Peripheral blood film. 400 by 400 pixels — 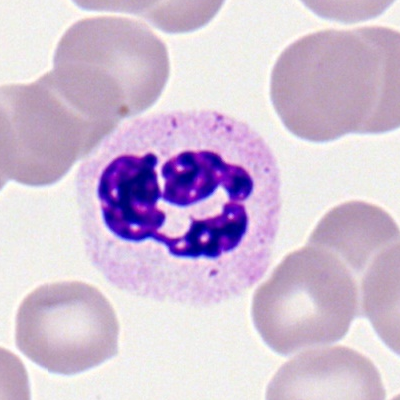
Q: What is the morphological classification of this cell?
A: Neutrophil (segmented).